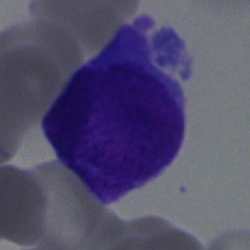 Morphology — blast.